Pappenheim-stained. Cropped around one cell. Bone marrow smear:
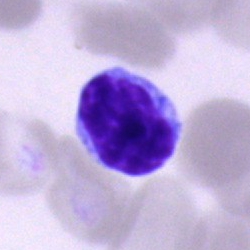

Q: What is the morphological classification of this cell?
A: Lymphocyte.